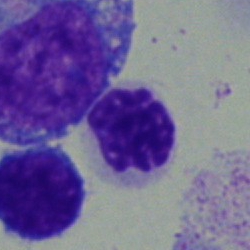 Cell at the center identified as a neutrophil (segmented).